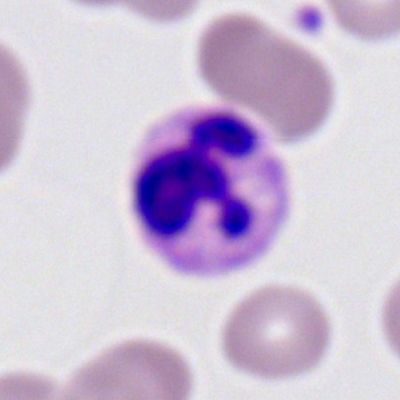 Impression — polymorphonuclear neutrophil.